Bone marrow aspirate smear. Cell of interest centered in the field. Pappenheim-stained
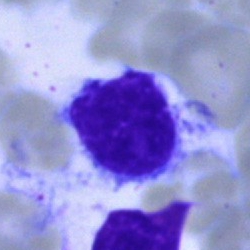

Impression → lymphocyte.